Bone marrow smear — 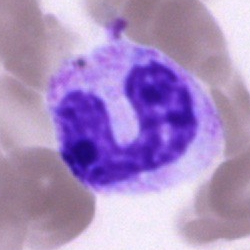

Q: What cell is this?
A: A band-form neutrophil.